Bone marrow smear
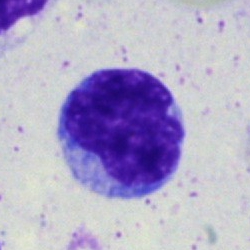
Cell = lymphocyte.